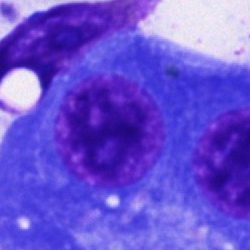

Q: What type of cell is this?
A: Plasmacyte.